Bone marrow smear
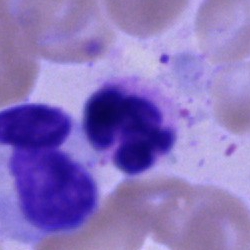 Q: Which cell type is shown here?
A: Polymorphonuclear neutrophil.